Bone marrow aspirate smear: 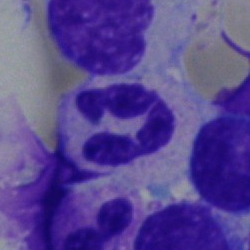

Morphological class — neutrophil (segmented).